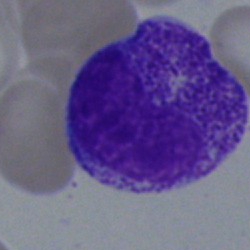Bone marrow smear showing a metamyelocyte.